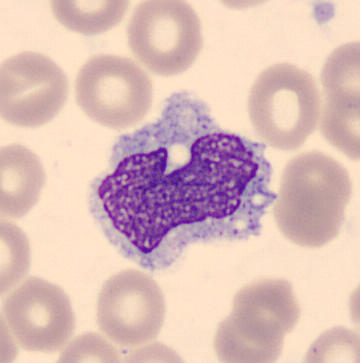
Showing a monocyte.